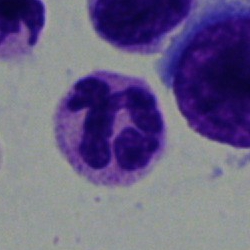 Q: What is shown here?
A: This is a polymorphonuclear neutrophil.